Bone marrow aspirate smear. 250 by 250 pixels.
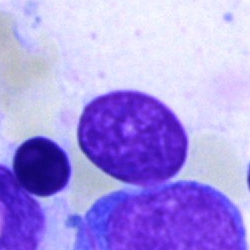 An artefact.